Peripheral blood smear. 400 by 400 pixels. Cell of interest centered in the field
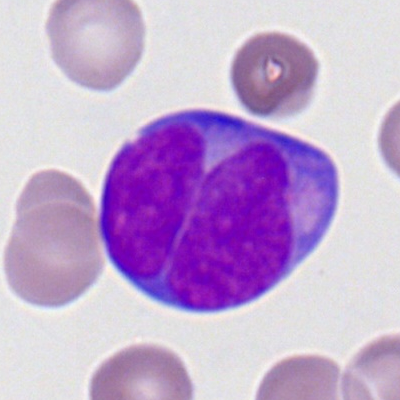This is a myeloid blast.